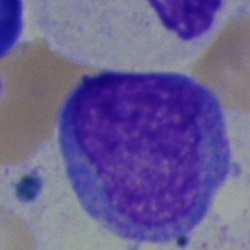 Q: What is the morphological classification of this cell?
A: Blast.